Bone marrow smear: 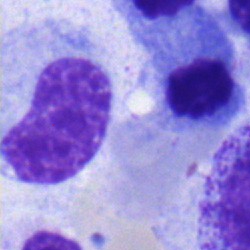

Morphological class — metamyelocyte.